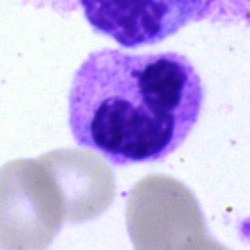 Morphological class = segmented neutrophil.